Bone marrow aspirate smear
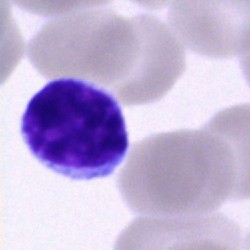

Morphological class = lymphocyte.